Bone marrow smear:
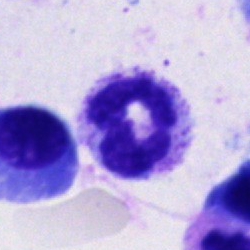
Polymorphonuclear neutrophil.